Cell of interest centered in the field · bone marrow aspirate smear.
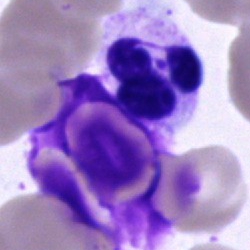

This is a polymorphonuclear neutrophil.